Bone marrow aspirate smear
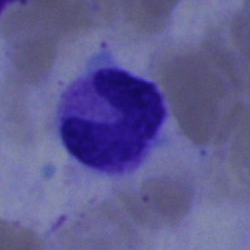 Q: Identify the cell.
A: A band neutrophil.